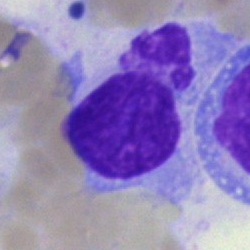The morphological class is lymphocyte.